Bone marrow aspirate smear — 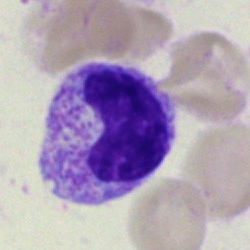
Morphology consistent with a band-form neutrophil.